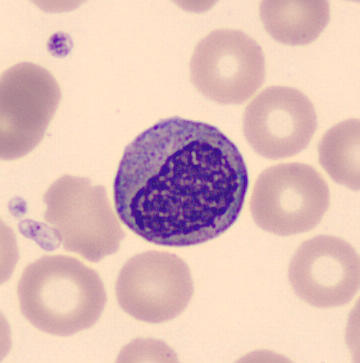 Morphological class — myelocyte.